Bone marrow aspirate smear:
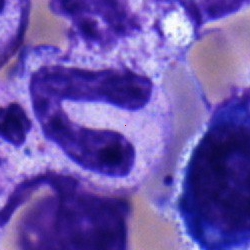

The cell is band neutrophil.